Bone marrow smear · cell of interest centered in the field · 40× objective, oil immersion.
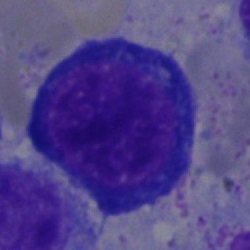
Impression → erythroblast.